Brightfield microscopy, 40× oil immersion · bone marrow smear:
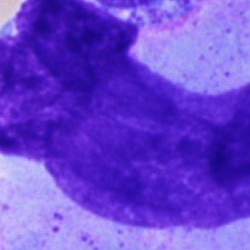
Q: What is shown here?
A: This is an artifact.